Bone marrow aspirate smear — 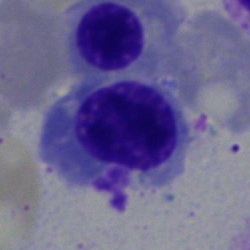 Q: Identify the cell.
A: A normoblast.